Bone marrow aspirate smear · 250×250 px · cell of interest centered in the field:
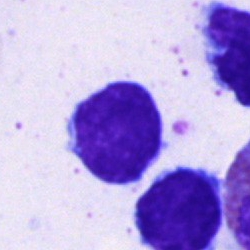Morphology consistent with a lymphocyte.